Bone marrow smear.
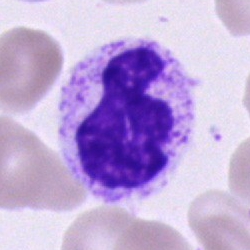

Classification — segmented neutrophil.